May-Grünwald-Giemsa/Pappenheim stain · bone marrow aspirate smear — 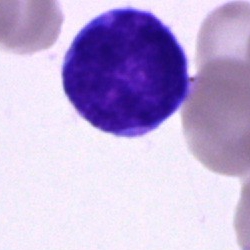 Morphology consistent with a blast.